Bone marrow smear · 250×250 px.
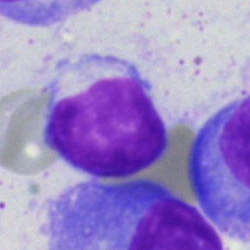Impression — lymphocyte.